Bone marrow aspirate smear
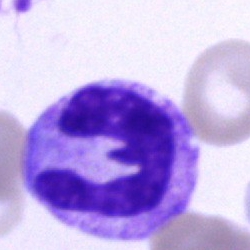Q: What cell is this?
A: A monocyte.